Bone marrow smear: 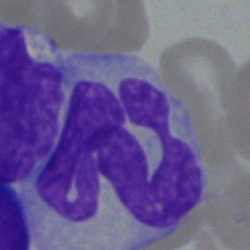

Morphological class = monocyte.